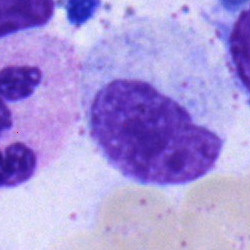

Morphology consistent with a metamyelocyte.